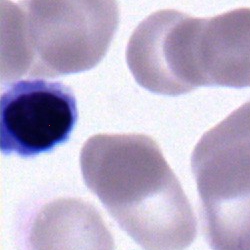 Morphology consistent with a nucleated red cell.